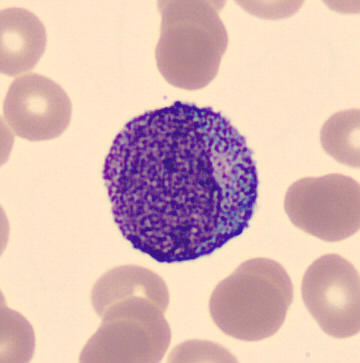Cell = promyelocyte. Acquisition: Peripheral blood smear.